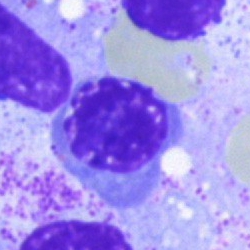 Morphological class: nucleated red blood cell.